100× objective, oil immersion · peripheral blood smear: 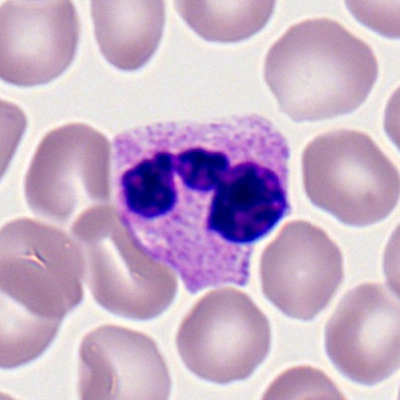

Morphology → neutrophil (segmented).